Romanowsky stain. Peripheral blood film:
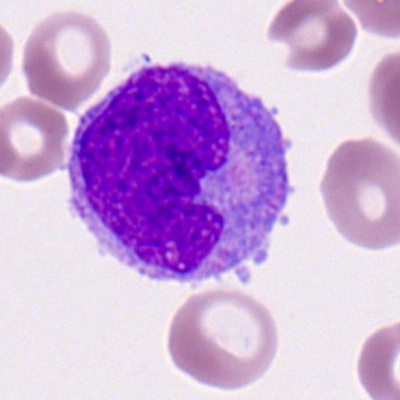Morphology → monocyte.